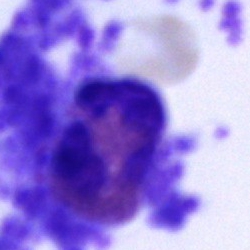 Q: What is shown here?
A: Eosinophil.